May-Grünwald-Giemsa stain; bone marrow aspirate smear; 40× objective, oil immersion: 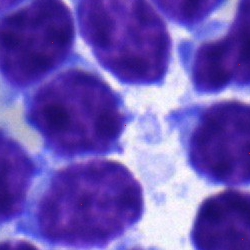
Morphological class: lymphocyte.